Bone marrow smear
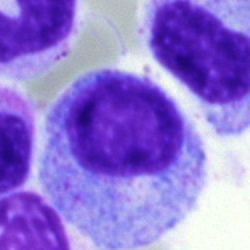Cell at the center identified as a myelocyte.